Bone marrow aspirate smear:
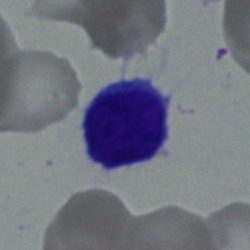Impression — lymphocyte.